Bone marrow smear. MGG-stained: 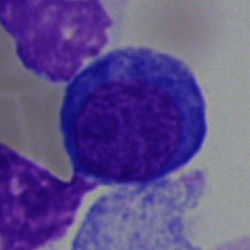

Q: What type of cell is this?
A: This is a nucleated red cell.